Bone marrow smear: 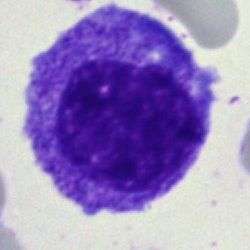
Specimen: bone marrow smear.
Cell type: progranulocyte.
Lineage: myeloid.